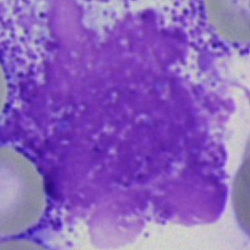 An artefact on a bone marrow smear.